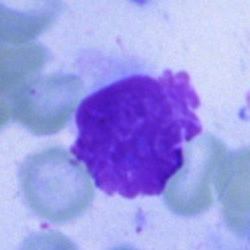

Cell type — artifact.